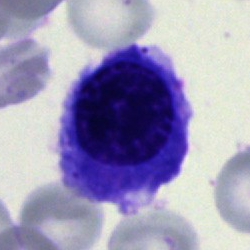
Cell = nucleated red cell.